Bone marrow aspirate smear:
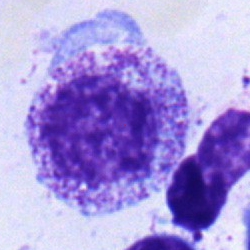
Specimen: bone marrow aspirate smear.
Cell type: myelocyte.